Bone marrow smear — 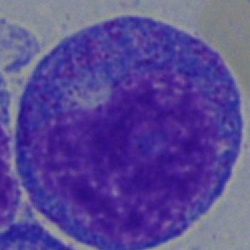

Cell: promyelocyte.